Bone marrow smear:
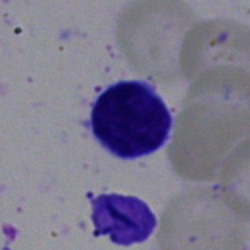 Morphology — lymphocyte.